Bone marrow aspirate smear:
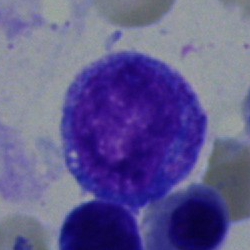
A blast cell.